Bone marrow aspirate smear.
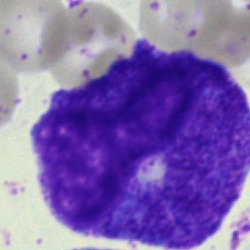Showing a metamyelocyte.